Cell of interest centered in the field · bone marrow smear — 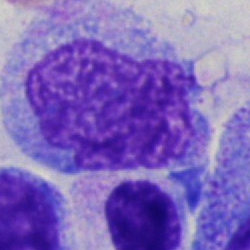 Classification: monocyte.